Peripheral blood smear:
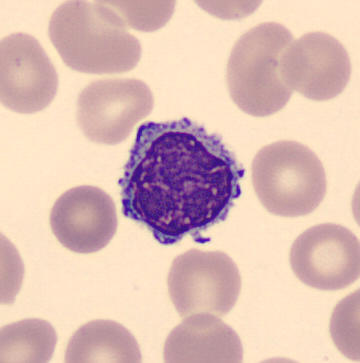Q: What is shown here?
A: This is a lymphocyte.